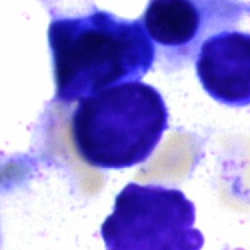
Bone marrow smear showing an unidentifiable cell.